Bone marrow aspirate smear · brightfield, 40× oil-immersion objective
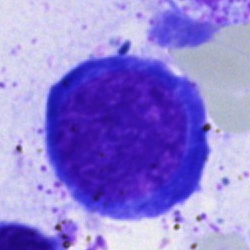 The cell type is nucleated red cell.